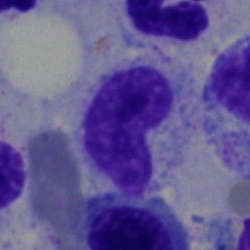Q: Which cell type is shown here?
A: This is a stab cell.